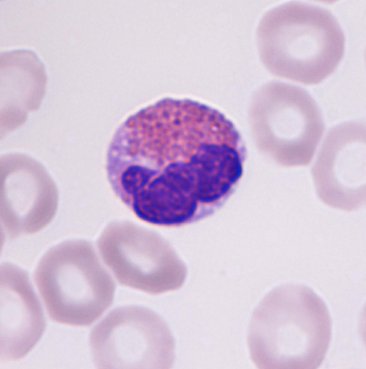
Preparation: 366 by 369 pixels · May-Grünwald-Giemsa-stained · peripheral blood film.

Cell — eosinophil.